Bone marrow aspirate smear. Cell of interest centered in the field. 250×250 px:
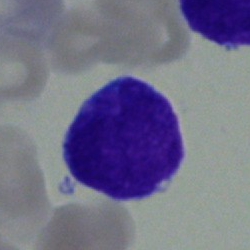 Showing a blast.